Cell of interest centered in the field; bone marrow aspirate smear — 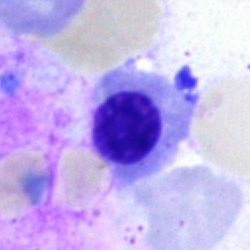Morphology consistent with an erythroblast.